Brightfield, 40× oil-immersion objective. Bone marrow smear
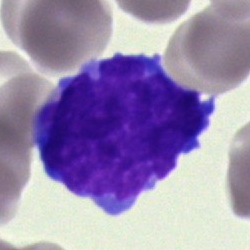{"cell_type": "blast"}